40× objective, oil immersion. Bone marrow smear:
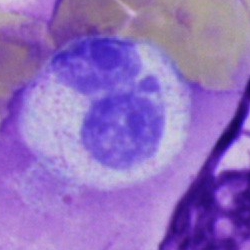

Showing a polymorphonuclear neutrophil.